Bone marrow aspirate smear:
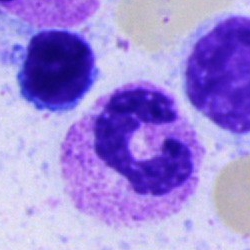A polymorphonuclear neutrophil.